Bone marrow aspirate smear.
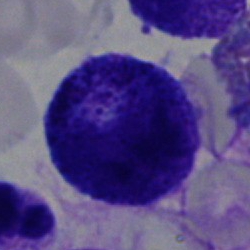Impression → progranulocyte.